MGG-stained. Cell of interest centered in the field. Bone marrow aspirate smear:
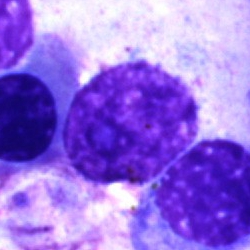 Showing an artifact.